Bone marrow smear: 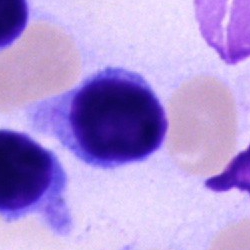Showing a lymphocyte.